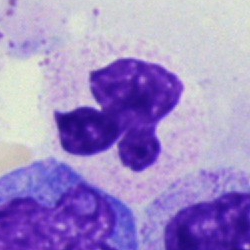Specimen: bone marrow aspirate smear.
Morphological class: neutrophil (segmented).
Lineage: myeloid.